Bone marrow aspirate smear
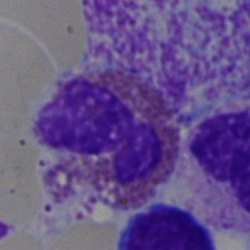

An eosinophilic granulocyte.